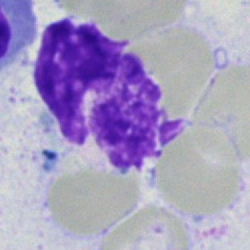Bone marrow smear showing an artifact.